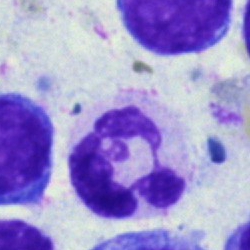 The cell shown is a neutrophil (segmented).